Bone marrow aspirate smear: 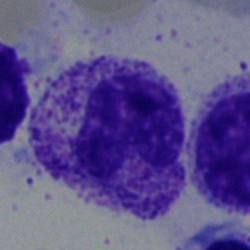
Morphological class — myelocyte.